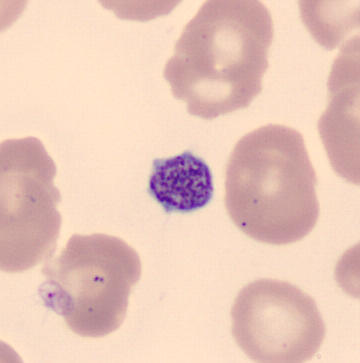

Peripheral blood smear.

Cell type: platelet.